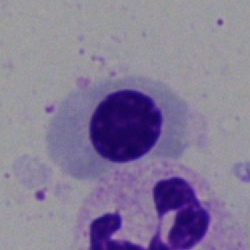
Q: What cell is this?
A: A normoblast.